Bone marrow smear · 40× objective, oil immersion — 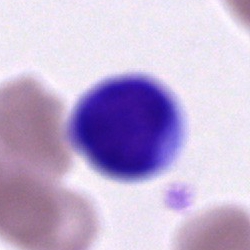

Morphological class — lymphocyte.